Bone marrow smear
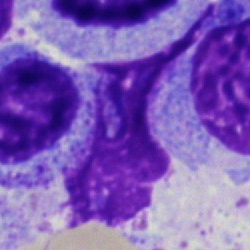
Showing an artifact.